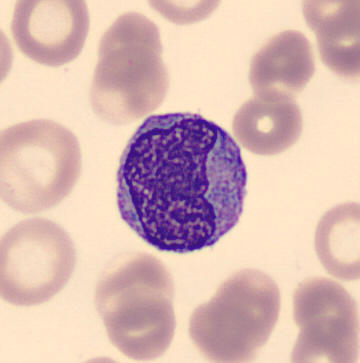

Q: What is the morphological classification of this cell?
A: This is a monocyte.